Bone marrow aspirate smear
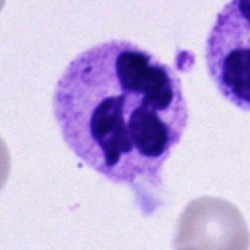
Impression — polymorphonuclear neutrophil.